Bone marrow smear.
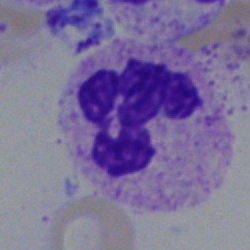 Q: What cell is this?
A: A neutrophil (segmented).